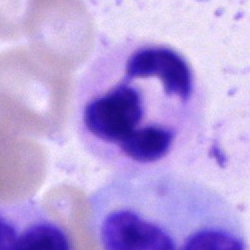 Showing a polymorphonuclear neutrophil.